Bone marrow aspirate smear:
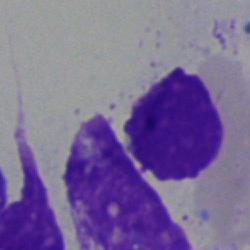

Classification: artifact.